Bone marrow aspirate smear:
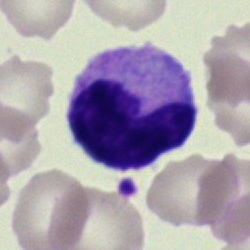 Cell: band-form neutrophil.